250 by 250 pixels · bone marrow smear · field centered on one cell
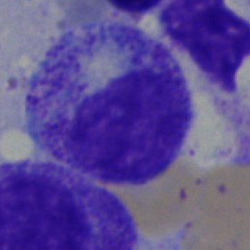 Q: Which cell type is shown here?
A: This is a promyelocyte.